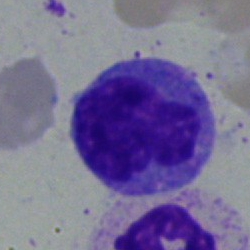
Showing a monocyte.